Bone marrow smear:
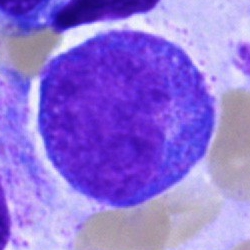

Cell type — progranulocyte.